Bone marrow aspirate smear; Pappenheim-stained: 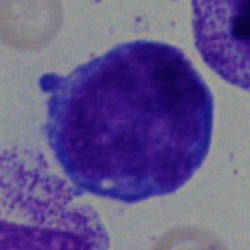Specimen: bone marrow smear.
Classification: blast cell.